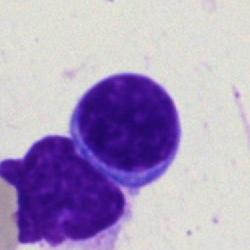

Classification = lymphocyte.